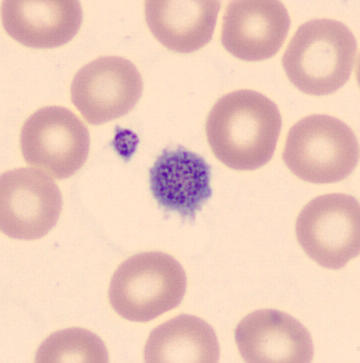 The morphological class is platelet.